Bone marrow smear. Pappenheim-stained — 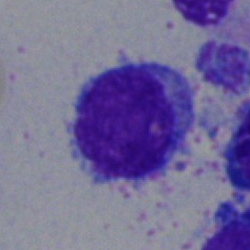Q: Identify the cell.
A: This is a lymphocyte.